Bone marrow smear.
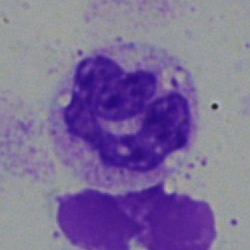Cell = neutrophil (segmented).